May-Grünwald-Giemsa/Pappenheim stain · bone marrow smear: 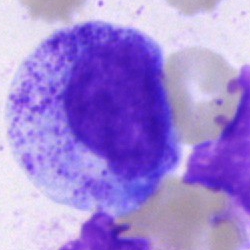Cell: progranulocyte.